Romanowsky stain · 100× oil immersion · peripheral blood smear: 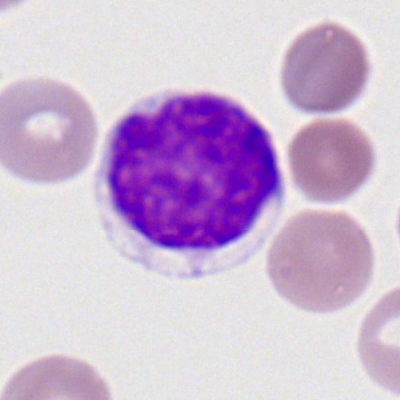
The cell shown is a typical lymphocyte.